Bone marrow aspirate smear
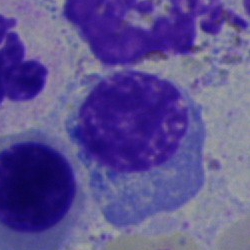 Morphological class: erythroblast.